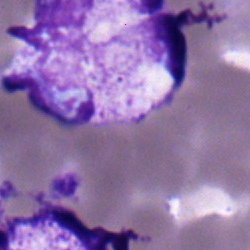
Single-cell crop from a bone marrow smear: neutrophil (segmented).